Peripheral blood smear; 360 by 363 pixels; field centered on one cell
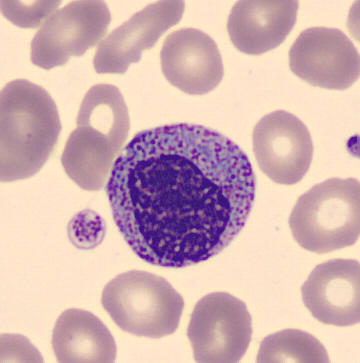 Morphology → myelocyte.